Bone marrow aspirate smear: 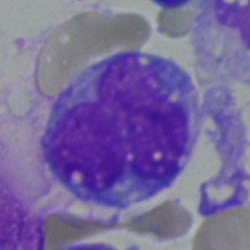Cell at the center identified as a monocyte.